Bone marrow smear — 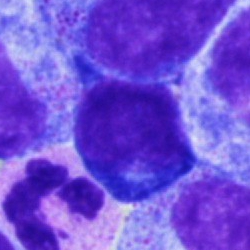
{"cell_type": "proerythroblast"}